Single-cell crop · May-Grünwald-Giemsa-stained · peripheral blood smear — 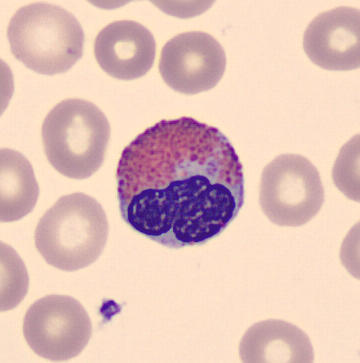
The cell shown is an eosinophilic granulocyte.